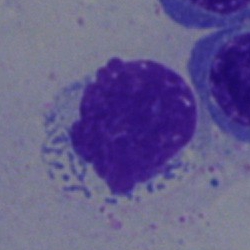Impression — artifact.